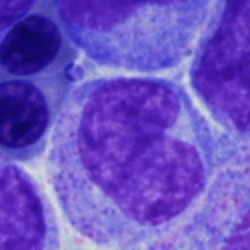 Cell at the center identified as a monocyte.